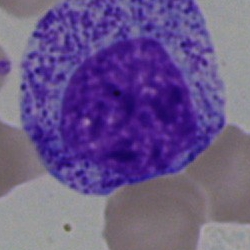

The cell is promyelocyte.